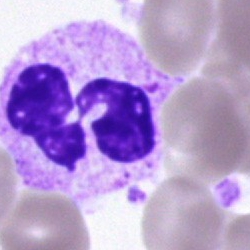Morphological class: polymorphonuclear neutrophil.